Bone marrow smear. 40× objective, oil immersion
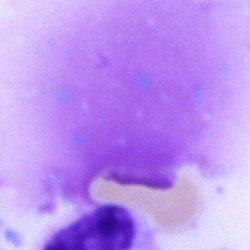

The cell type is artefact.